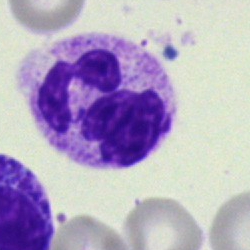
Single-cell crop from a bone marrow smear: polymorphonuclear neutrophil.